Bone marrow smear; brightfield, 40× oil-immersion objective: 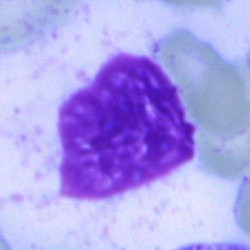 The morphological class is artefact.